Field centered on one cell. Bone marrow smear.
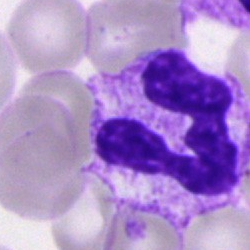
Classification — neutrophil (segmented).